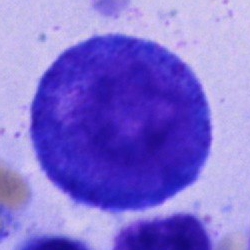
Impression → progranulocyte.